Bone marrow aspirate smear; cropped around one cell:
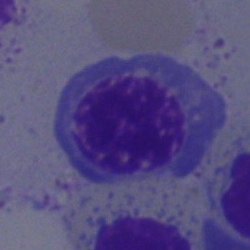
An erythroblast.